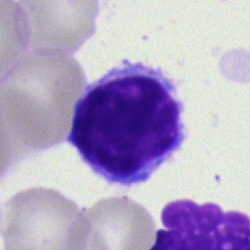 Q: What type of cell is this?
A: A lymphocyte.